Bone marrow aspirate smear: 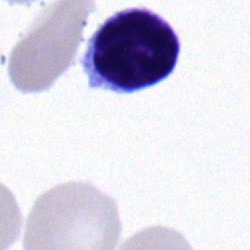
The classification is lymphocyte.